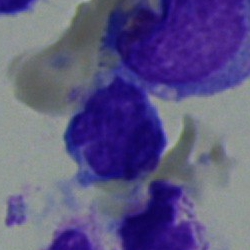

Specimen: bone marrow smear.
Classification: lymphocyte.